Cell of interest centered in the field · 40× objective, oil immersion · bone marrow aspirate smear: 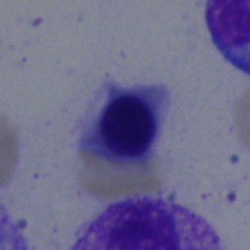 Morphological class = nucleated red cell.